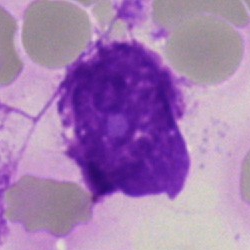

Morphological class = artifact.